Bone marrow aspirate smear: 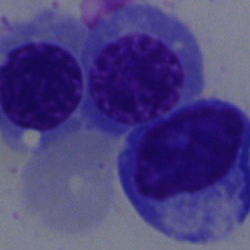 Q: What is the morphological classification of this cell?
A: Nucleated red blood cell.